Brightfield, 40× oil-immersion objective · bone marrow aspirate smear · 250 by 250 pixels.
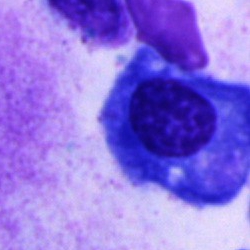Morphology — plasmacyte.